Pappenheim-stained. Bone marrow aspirate smear
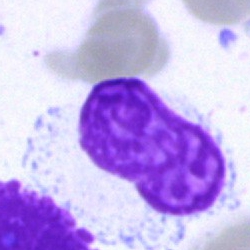

Cell at the center identified as an artifact.